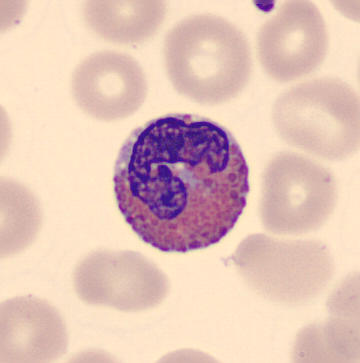
Acquisition: Peripheral blood smear. The cell is eosinophilic granulocyte.